360 by 363 pixels · peripheral blood film.
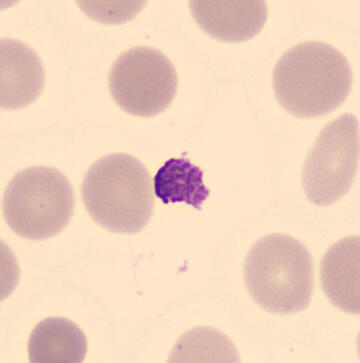
Impression → platelet.